Bone marrow aspirate smear — 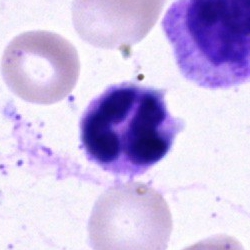
Q: Identify the cell.
A: It is a polymorphonuclear neutrophil.